Bone marrow smear; 250×250 px.
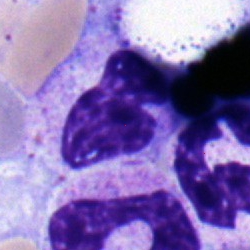 Cell: segmented neutrophil.